May-Grünwald-Giemsa stain. Bone marrow smear — 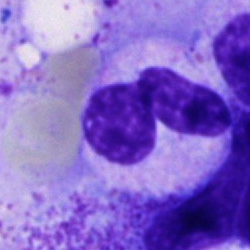

Q: Identify the cell.
A: Neutrophil (segmented).